Bone marrow smear. Single-cell crop. May-Grünwald-Giemsa stain: 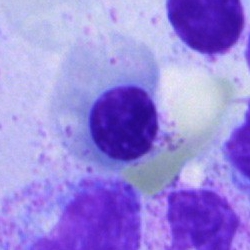Cell type — erythroblast.